Bone marrow aspirate smear. 250×250: 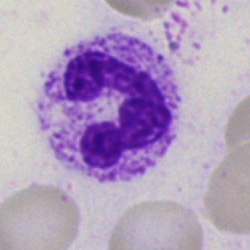 Morphology → polymorphonuclear neutrophil.